40× objective, oil immersion; bone marrow smear; 250 by 250 pixels.
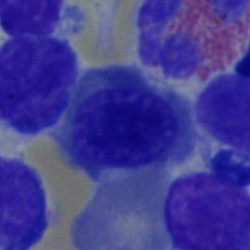Impression — nucleated red cell.